Bone marrow smear
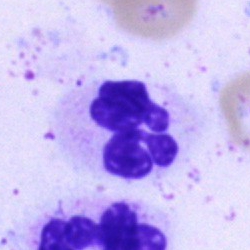 The cell shown is a neutrophil (segmented).